Bone marrow aspirate smear:
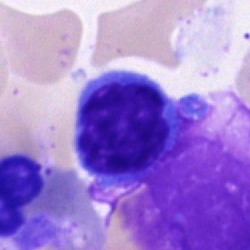Lymphocyte.